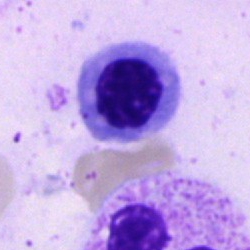

Cell: erythroblast.